Bone marrow smear. Image size 250×250: 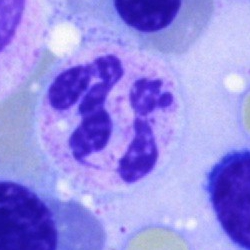
The cell type is neutrophil (segmented).